Cropped around one cell. Bone marrow aspirate smear. 250 by 250 pixels:
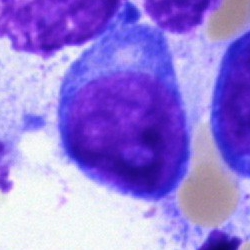
Specimen: bone marrow aspirate smear.
Cell: blast.